Bone marrow smear · 250 by 250 pixels.
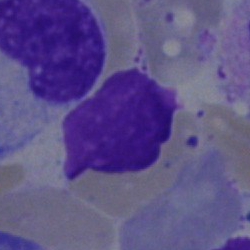

Cell = artefact.